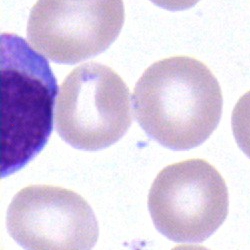Q: Which cell type is shown here?
A: A blast.